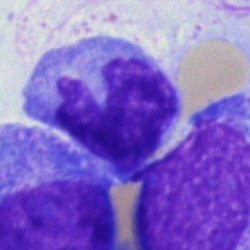{"cell_type": "monocyte", "lineage": "myeloid"}